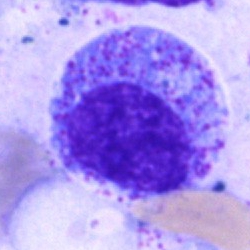Classification = promyelocyte.